Bone marrow aspirate smear · 250 by 250 pixels.
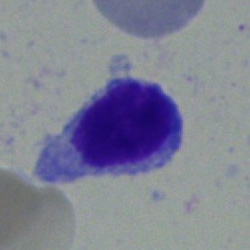 Lymphocyte.